Bone marrow smear — 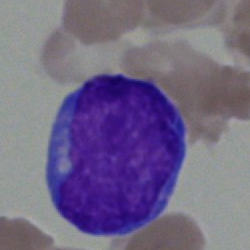
Cell type = blast.